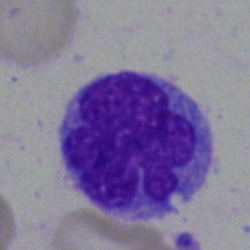

Q: What is the morphological classification of this cell?
A: This is a blast.